Bone marrow aspirate smear · Pappenheim-stained · brightfield, 40× oil-immersion objective — 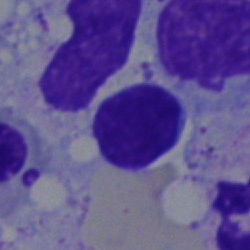 Morphology consistent with a lymphocyte.